Bone marrow aspirate smear:
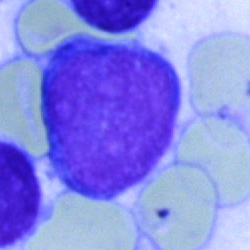
Q: Identify the cell.
A: This is a blast cell.